Bone marrow smear.
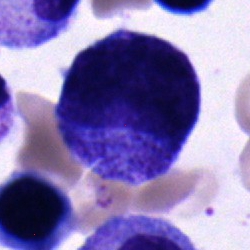 Specimen: bone marrow aspirate smear.
Classification: progranulocyte.
Lineage: myeloid.